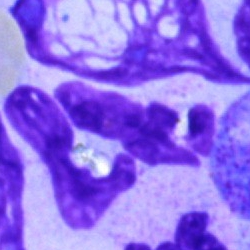

Artifact.